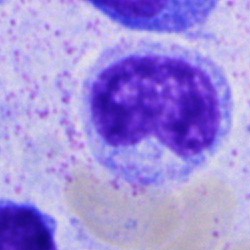

Showing a metamyelocyte.